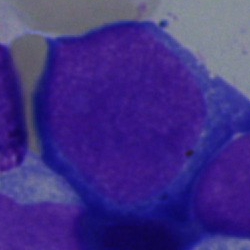
The classification is blast.